Brightfield, 40× oil-immersion objective; bone marrow aspirate smear; field centered on one cell.
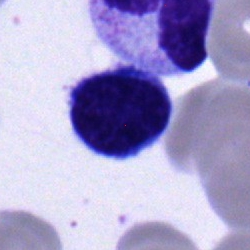 Cell = lymphocyte.